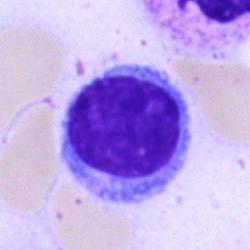 Cell at the center identified as a lymphocyte.